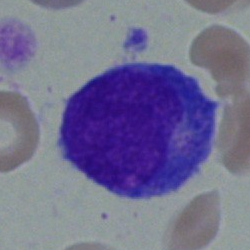

Morphology — blast.